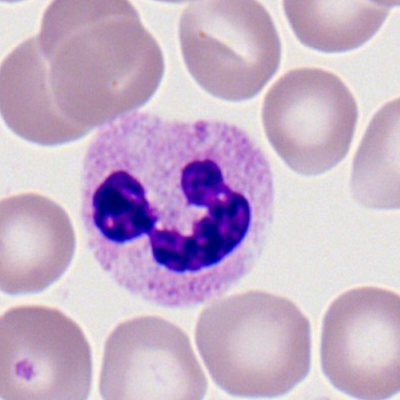 {"cell_type": "neutrophil (segmented)", "lineage": "myeloid"}